Field centered on one cell · Romanowsky-type stain · peripheral blood smear — 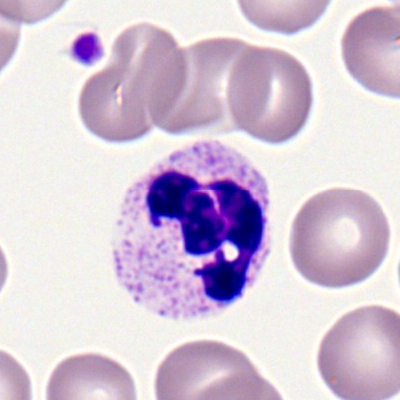This is a neutrophil (segmented).